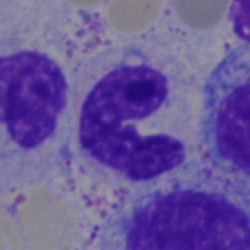Impression — segmented neutrophil.